Bone marrow smear: 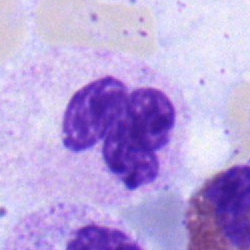
Showing a neutrophil (segmented).